Bone marrow aspirate smear — 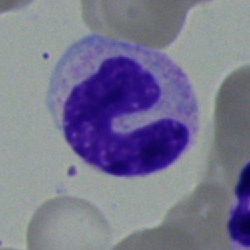 Impression — neutrophil (band).